Bone marrow smear
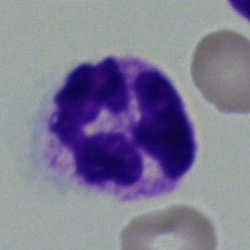Morphological class — polymorphonuclear neutrophil.